250×250 · bone marrow aspirate smear · 40× oil immersion: 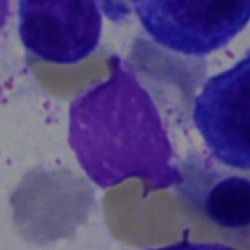

This is an artifact.